Bone marrow aspirate smear.
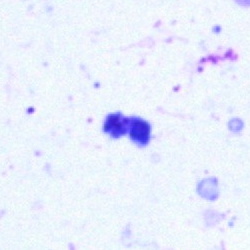

Q: What is shown here?
A: Artifact.